Bone marrow aspirate smear — 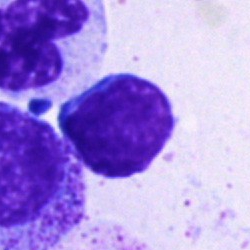 Showing a lymphocyte.